Bone marrow smear · single-cell crop.
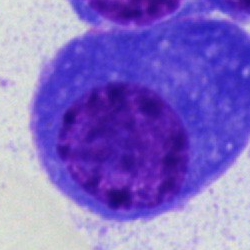 Showing a plasma cell.